250×250 · bone marrow smear — 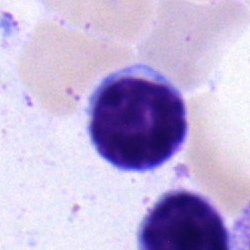

Showing a lymphocyte.